Bone marrow aspirate smear. 250×250. 40× oil immersion.
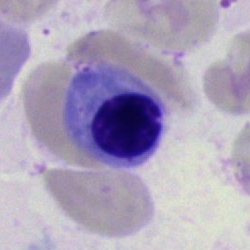The cell shown is a normoblast.